Bone marrow aspirate smear; 40× oil immersion — 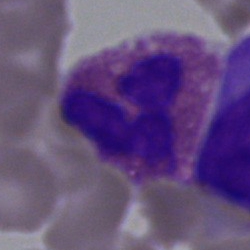 This is an eosinophilic granulocyte.